250×250 px · bone marrow smear · May-Grünwald-Giemsa/Pappenheim stain:
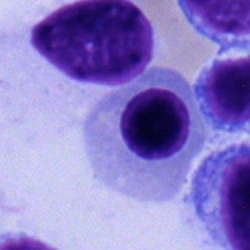

Impression → nucleated red blood cell.